Bone marrow smear:
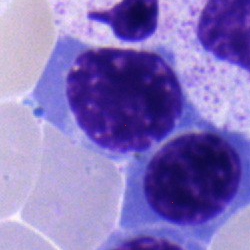

Morphological class = normoblast.